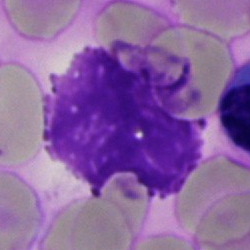 Impression — artefact.